Bone marrow smear. 40× oil immersion
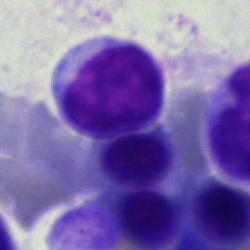 Morphological class: lymphocyte.